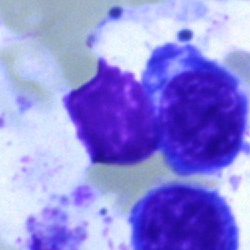
A nucleated red blood cell on a bone marrow smear.